Peripheral blood smear. Single-cell crop: 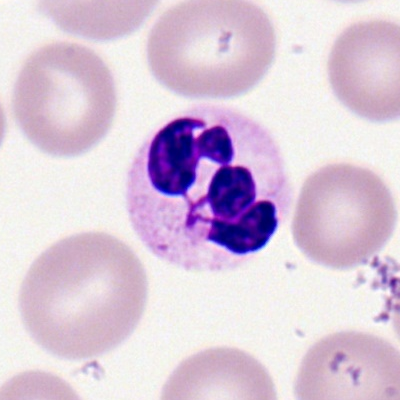Specimen: peripheral blood smear.
Cell: polymorphonuclear neutrophil.
Lineage: myeloid.